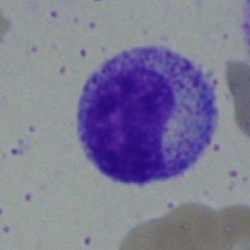 Morphology consistent with a myelocyte.